Bone marrow aspirate smear; brightfield microscopy, 40× oil immersion
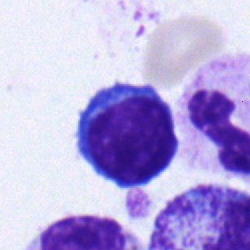
Showing a nucleated red blood cell.